Bone marrow aspirate smear.
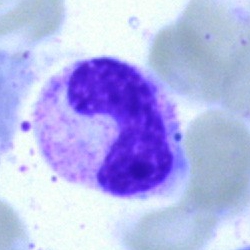 Specimen: bone marrow smear.
Morphological class: band-form neutrophil.